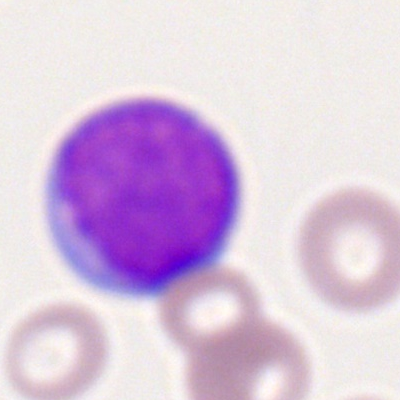
{"cell_type": "myeloid blast"}